Bone marrow smear · MGG-stained: 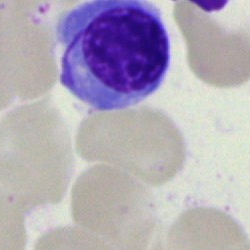 Q: What type of cell is this?
A: An erythroblast.